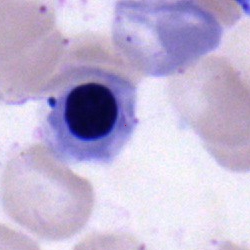A nucleated red blood cell.